Bone marrow aspirate smear: 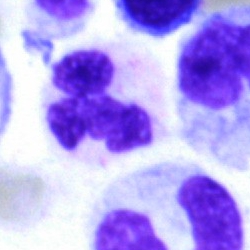Morphology — polymorphonuclear neutrophil.